Peripheral blood film: 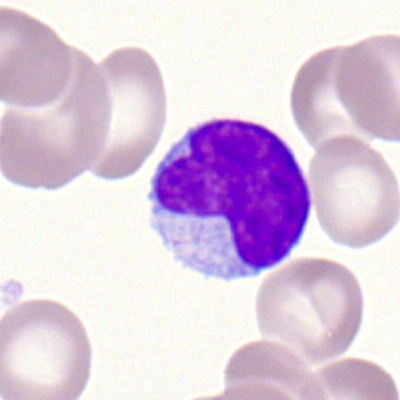Classification: lymphocyte.